Bone marrow aspirate smear — 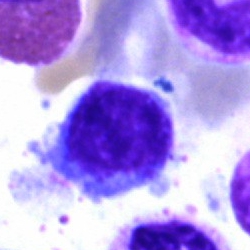 Specimen: bone marrow smear.
Classification: lymphocyte.